Peripheral blood film. 100× oil immersion, 14.14 px/µm. Romanowsky stain: 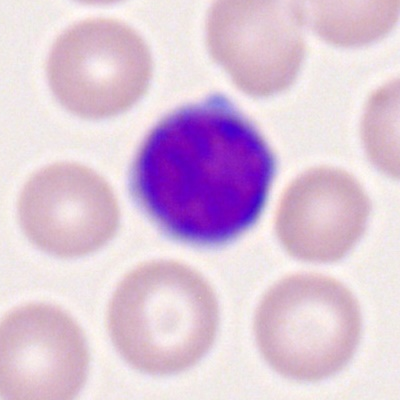 Morphology — lymphocyte.